Bone marrow smear:
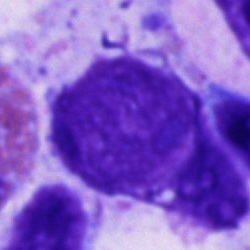Morphological class = artifact.